Bone marrow smear · image size 250×250
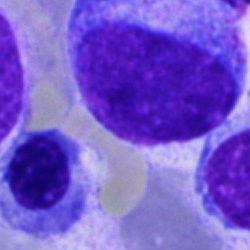 Impression → progranulocyte.